Bone marrow smear: 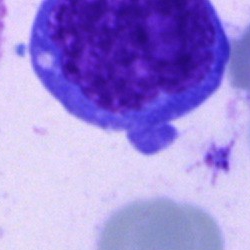
Morphological class — blast.